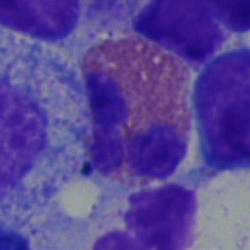 This is an eosinophilic granulocyte.